Bone marrow aspirate smear — 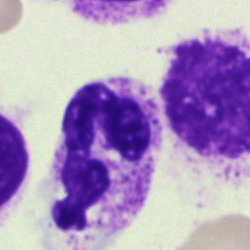 Specimen: bone marrow aspirate smear.
Morphological class: polymorphonuclear neutrophil.